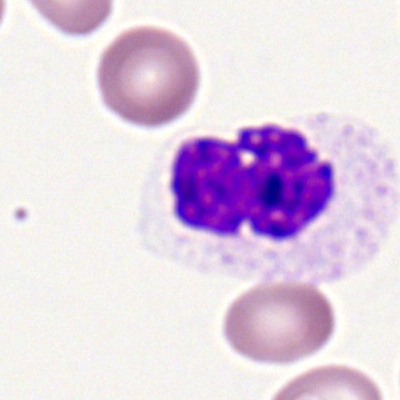 Single-cell crop from a peripheral blood smear: segmented neutrophil.